Bone marrow smear:
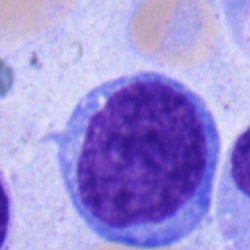
Morphological class = blast.